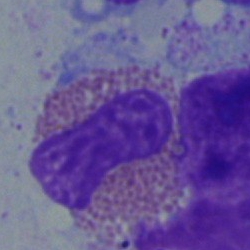

Cell: eosinophilic granulocyte.